Bone marrow smear; field centered on one cell: 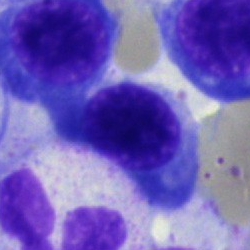Plasma cell.